Bone marrow smear: 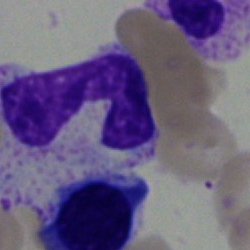Morphological class: band neutrophil.